May-Grünwald-Giemsa stain · bone marrow aspirate smear · cropped around one cell: 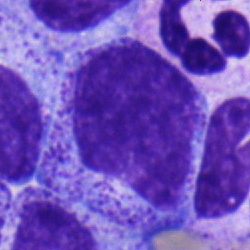 Morphological class — myelocyte.